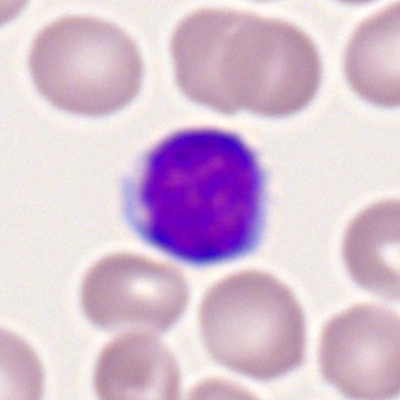 {"cell_type": "lymphocyte", "lineage": "lymphoid"}